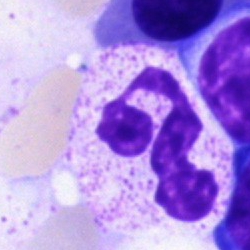
Neutrophil (segmented).